Bone marrow smear.
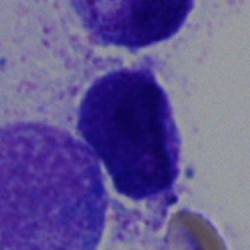 {"cell_type": "lymphocyte", "lineage": "lymphoid"}